Bone marrow aspirate smear. 250 by 250 pixels — 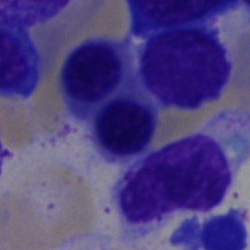

Cell = nucleated red blood cell.